Romanowsky-stained · peripheral blood film · single-cell crop:
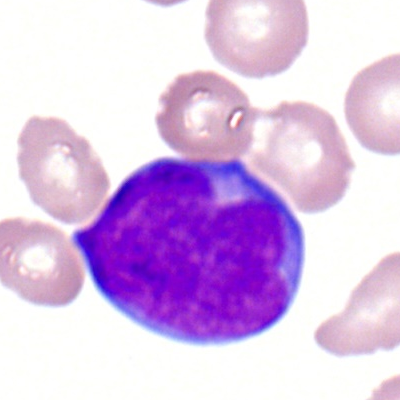 Q: What is shown here?
A: A myeloblast.